Bone marrow smear: 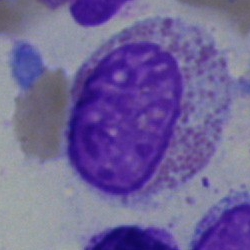Q: What is shown here?
A: This is an eosinophil.